Field centered on one cell; bone marrow aspirate smear — 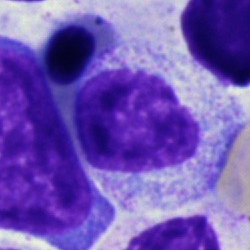This is a myelocyte.